Bone marrow aspirate smear
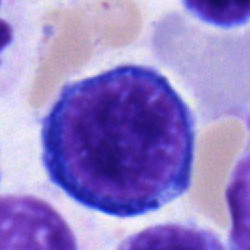
Morphology consistent with a proerythroblast.